Brightfield microscopy, 40× oil immersion. May-Grünwald-Giemsa/Pappenheim stain. Bone marrow aspirate smear:
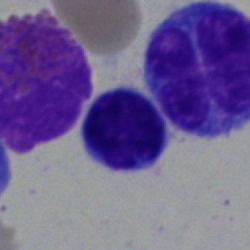
The cell type is lymphocyte.